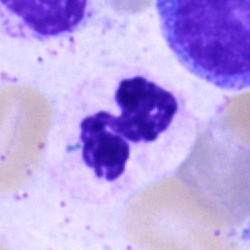

Q: What is the morphological classification of this cell?
A: A neutrophil (segmented).